Bone marrow smear; brightfield, 40× oil-immersion objective — 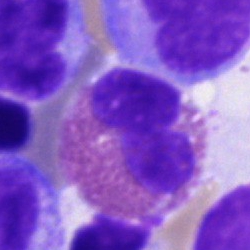
Specimen: bone marrow aspirate smear.
Classification: eosinophil.
Lineage: myeloid.